Bone marrow aspirate smear.
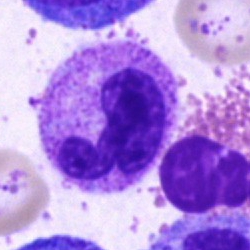

Q: What is shown here?
A: A polymorphonuclear neutrophil.